250 by 250 pixels; brightfield, 40× oil-immersion objective; bone marrow smear: 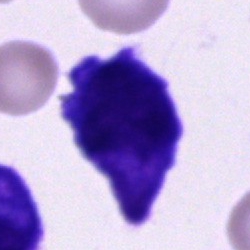
Specimen: bone marrow smear.
Cell: unidentifiable cell.